Bone marrow smear.
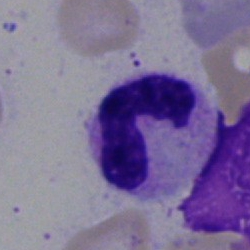
Cell type: neutrophil (segmented).